Bone marrow aspirate smear: 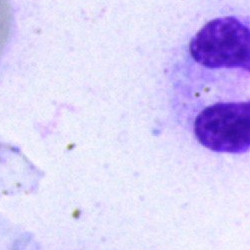

Q: What is shown here?
A: It is an artefact.